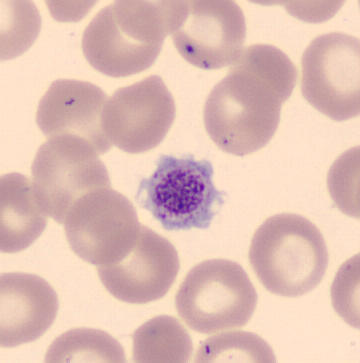

Specimen: peripheral blood smear.
Morphological class: platelet (thrombocyte).